Bone marrow smear · 250×250 px — 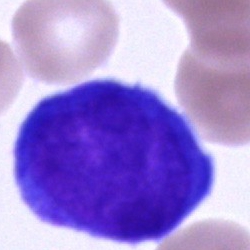A blast cell.